Single-cell crop. Bone marrow smear.
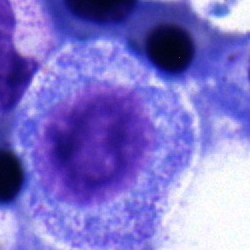

This is a progranulocyte.